Brightfield, 40× oil-immersion objective · bone marrow smear: 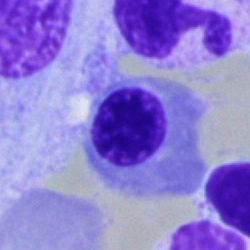

Morphology consistent with a normoblast.